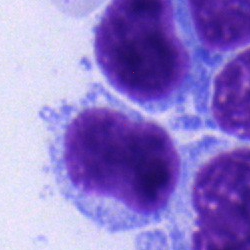Showing a lymphocyte.